Image size 250×250; bone marrow smear; 40× oil immersion: 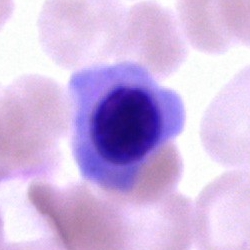Erythroblast.